Bone marrow aspirate smear. Field centered on one cell:
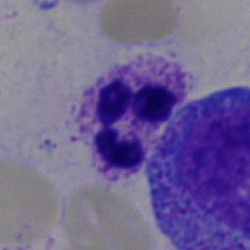
This is a segmented neutrophil.